Peripheral blood film: 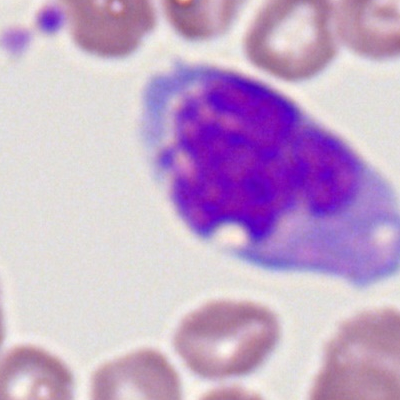
Specimen: peripheral blood smear.
Cell: monocyte.
Lineage: myeloid.